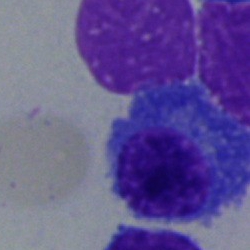
Morphological class = plasma cell.